Bone marrow smear.
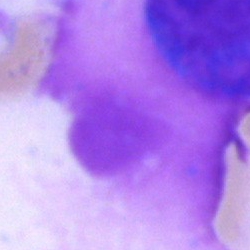

Morphological class = artifact.